Brightfield microscopy, 40× oil immersion · bone marrow aspirate smear: 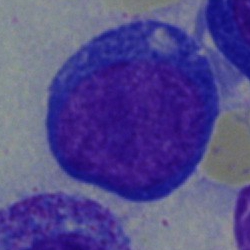Q: What type of cell is this?
A: This is a pronormoblast.